Bone marrow aspirate smear; 250 by 250 pixels: 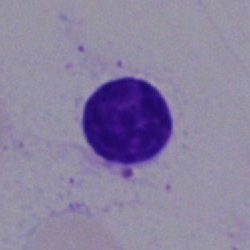
Cell type = lymphocyte.